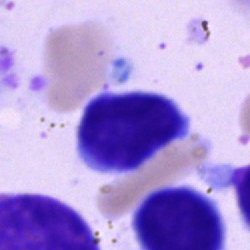 The cell is lymphocyte.